Peripheral blood smear; cell of interest centered in the field — 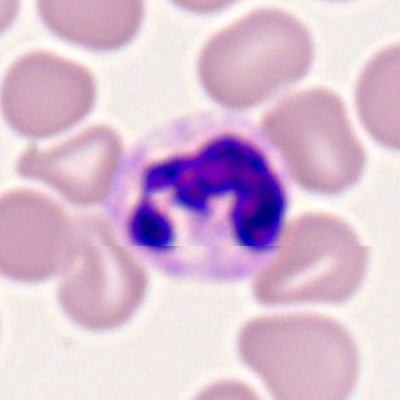{"cell_type": "neutrophil (segmented)", "lineage": "myeloid"}